Peripheral blood smear. Image size 400×400. Romanowsky-type stain.
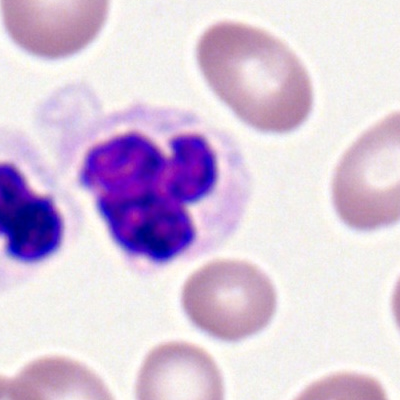Morphological class: neutrophil (segmented).